40× oil immersion; Pappenheim-stained; bone marrow aspirate smear: 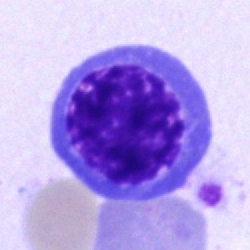
Specimen: bone marrow aspirate smear.
Morphological class: nucleated red blood cell.
Lineage: erythroid.